Bone marrow smear — 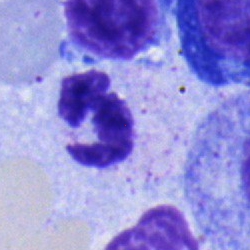Q: Identify the cell.
A: A segmented neutrophil.